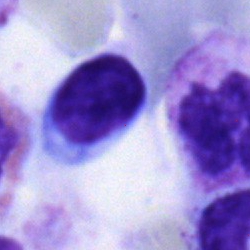

Lymphocyte.